Bone marrow aspirate smear:
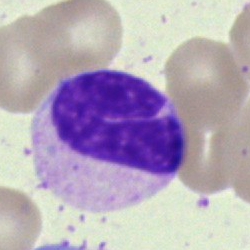
Morphological class: band-form neutrophil.